Pappenheim-stained; bone marrow aspirate smear: 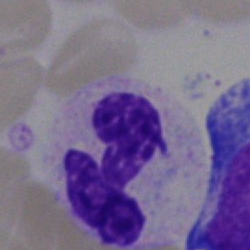

Showing a segmented neutrophil.